Bone marrow aspirate smear; MGG-stained; cropped around one cell:
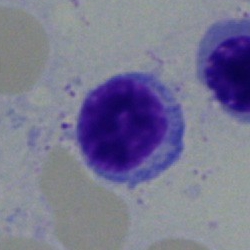

Q: Identify the cell.
A: This is a lymphocyte.